Bone marrow aspirate smear
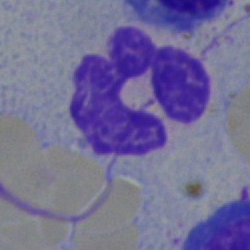 Q: What is shown here?
A: Neutrophil (segmented).